Bone marrow aspirate smear. May-Grünwald-Giemsa stain. 40× objective, oil immersion.
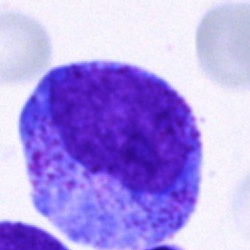

This is a progranulocyte.